Bone marrow smear
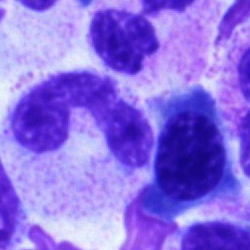 Q: Identify the cell.
A: It is a neutrophil (segmented).